Bone marrow smear · Pappenheim-stained:
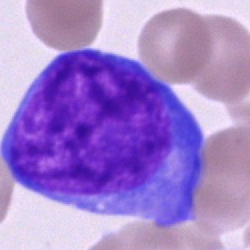A blast.